Bone marrow aspirate smear
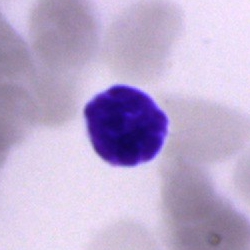The cell is lymphocyte.